Image size 250×250; bone marrow smear: 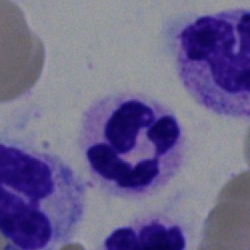
The cell is neutrophil (segmented).